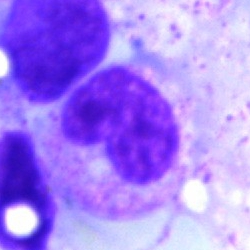
Q: Identify the cell.
A: It is a stab cell.